Brightfield microscopy, 40× oil immersion; bone marrow smear: 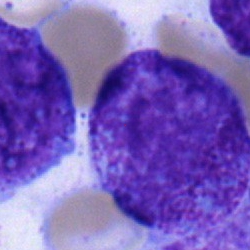Morphology → metamyelocyte.